May-Grünwald-Giemsa/Pappenheim stain. Bone marrow smear — 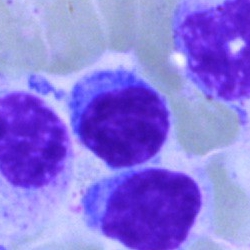A lymphocyte.